Peripheral blood film. 100× objective, oil immersion. 400 by 400 pixels.
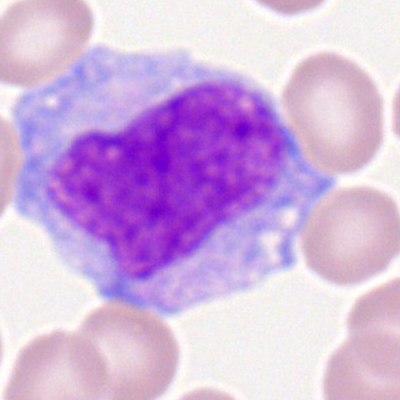
Morphological class = monocyte.